Bone marrow smear.
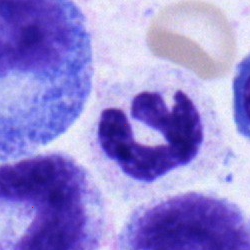
The cell is neutrophil (segmented).